250×250 px · May-Grünwald-Giemsa/Pappenheim stain · bone marrow smear — 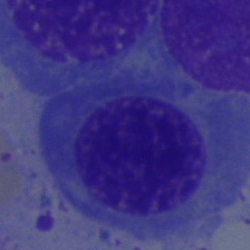
Classification = erythroblast.